Peripheral blood film
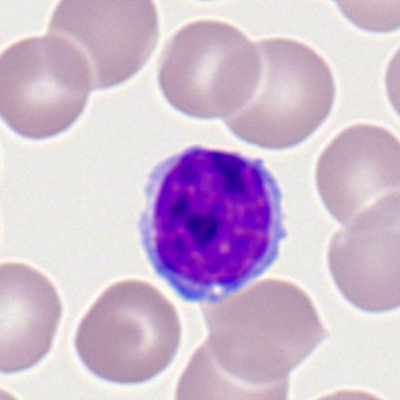 Q: What cell is this?
A: It is a lymphocyte.